Bone marrow aspirate smear; single-cell crop.
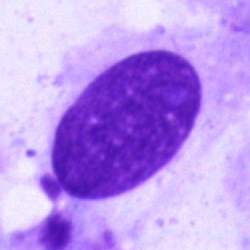

Q: What is shown here?
A: An artefact.